Bone marrow aspirate smear. 250 by 250 pixels: 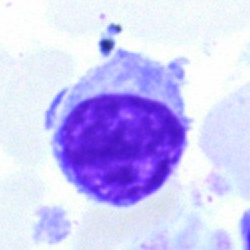
Cell at the center identified as a lymphocyte.